Pappenheim-stained; bone marrow aspirate smear: 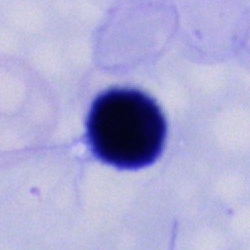

Morphological class: unidentifiable cell.